Bone marrow smear · May-Grünwald-Giemsa stain — 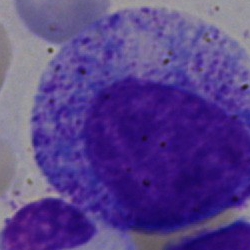Specimen: bone marrow aspirate smear.
Cell type: progranulocyte.